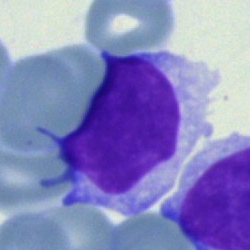 This is a lymphocyte.